Bone marrow aspirate smear
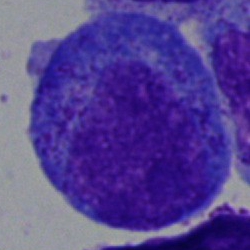

Impression → promyelocyte.